Brightfield, 40× oil-immersion objective; bone marrow smear; cell of interest centered in the field.
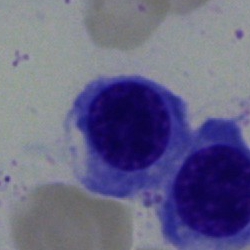The cell shown is a normoblast.